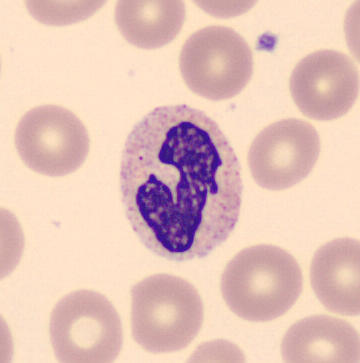

Stab cell.

Preparation: Peripheral blood smear.